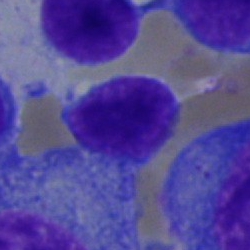The classification is lymphocyte.